Bone marrow smear. Cropped around one cell
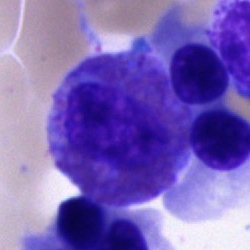

{"cell_type": "eosinophil", "lineage": "myeloid"}